Bone marrow smear; image size 250×250.
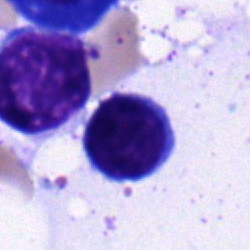
Lymphocyte.